Bone marrow smear · MGG-stained · brightfield microscopy, 40× oil immersion:
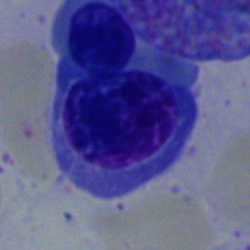 Impression — nucleated red blood cell.